Bone marrow smear.
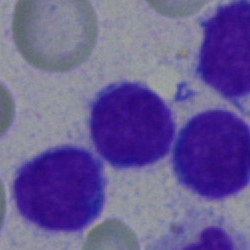
The cell shown is a lymphocyte.